Bone marrow aspirate smear. Cropped around one cell — 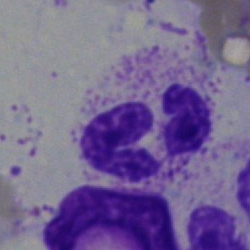 Impression → neutrophil (segmented).